MGG-stained; brightfield microscopy, 40× oil immersion; bone marrow aspirate smear
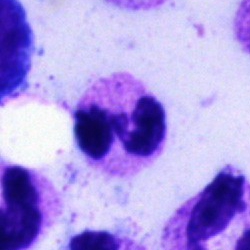{"cell_type": "polymorphonuclear neutrophil", "lineage": "myeloid"}